Bone marrow smear
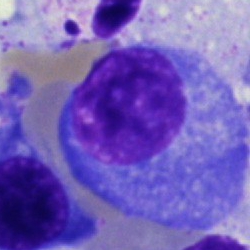The cell shown is a plasmacyte.